Romanowsky-stained. Cropped around one cell. Peripheral blood film
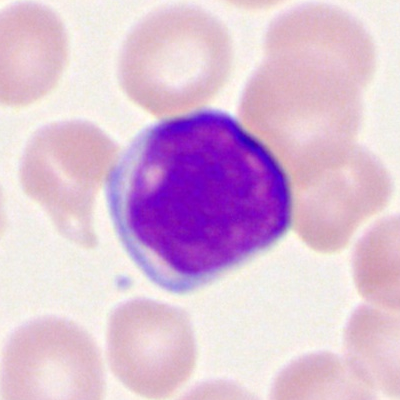

Morphological class = myeloid blast.